Bone marrow aspirate smear; single-cell crop:
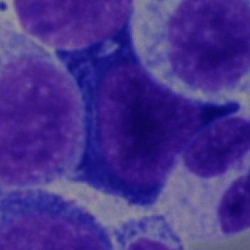
Showing a nucleated red cell.